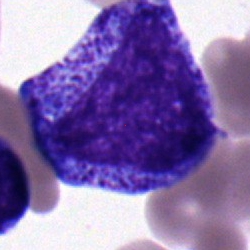

This is a progranulocyte.